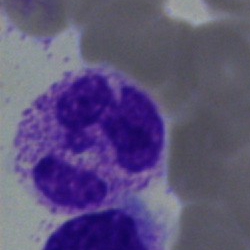Specimen: bone marrow aspirate smear.
Cell type: neutrophil (segmented).
Lineage: myeloid.